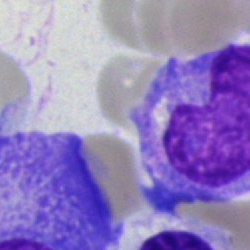Specimen: bone marrow aspirate smear.
Cell: artifact.